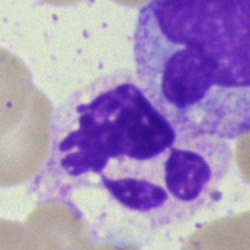

Showing a neutrophil (segmented).